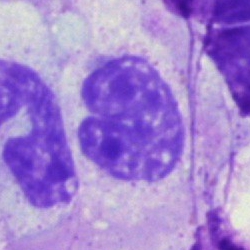
Impression → band-form neutrophil.